Bone marrow smear — 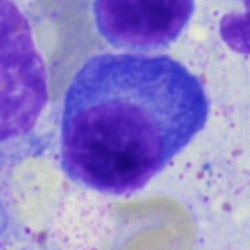Q: Which cell type is shown here?
A: This is a plasmacyte.